Romanowsky-stained; peripheral blood smear: 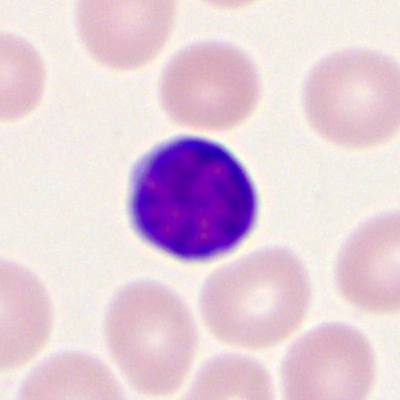 Morphological class — lymphocyte.